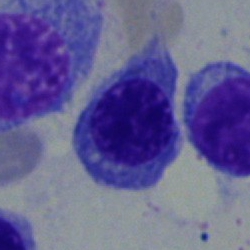 The morphological class is nucleated red cell.